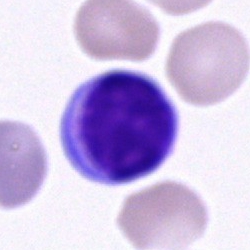

Q: What type of cell is this?
A: A lymphocyte.